Brightfield, 40× oil-immersion objective. Bone marrow aspirate smear: 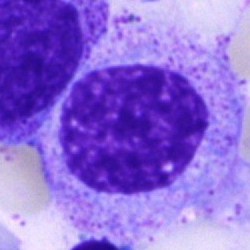 The cell shown is a progranulocyte.